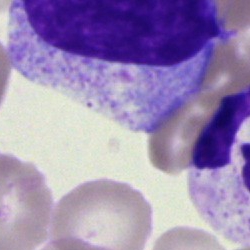

Single-cell crop from a bone marrow smear: artefact.